Bone marrow smear; 40× oil immersion — 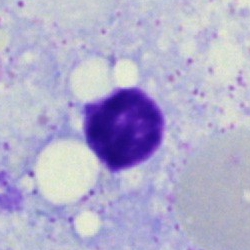
Artefact.